Bone marrow aspirate smear.
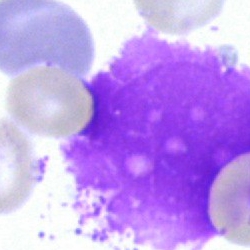
Q: What is shown here?
A: Artifact.